Bone marrow smear:
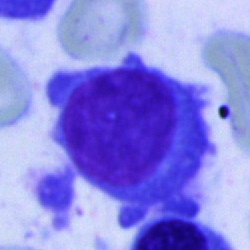This is a plasma cell.